Cropped around one cell · bone marrow smear — 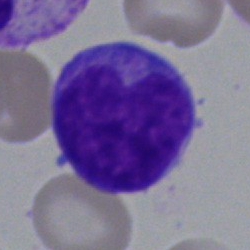Morphology → blast cell.